Bone marrow smear:
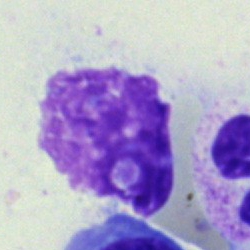 The classification is artifact.